Bone marrow aspirate smear
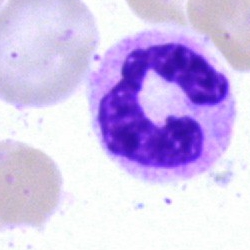

Impression → polymorphonuclear neutrophil.